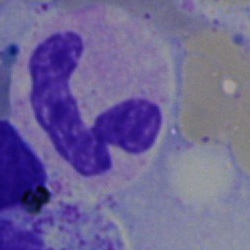The cell type is polymorphonuclear neutrophil.